Bone marrow smear; 40× objective, oil immersion: 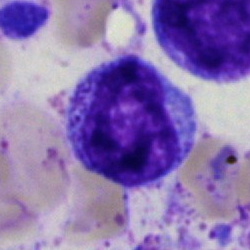Cell — myelocyte.